Bone marrow smear. Cell of interest centered in the field. 250×250 px: 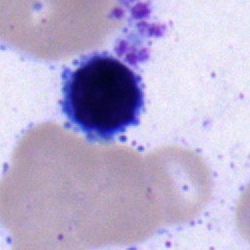
Q: Identify the cell.
A: A lymphocyte.